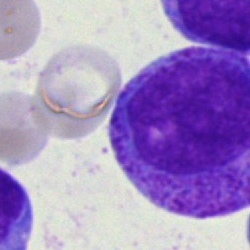 Specimen: bone marrow smear.
Classification: promyelocyte.
Lineage: myeloid.